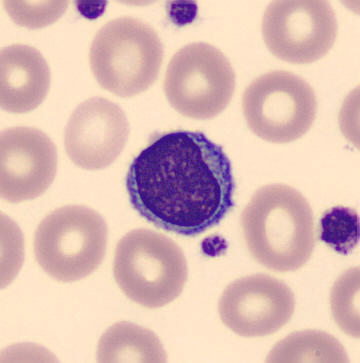

Peripheral blood film, cell at the center — lymphocyte.